Bone marrow aspirate smear: 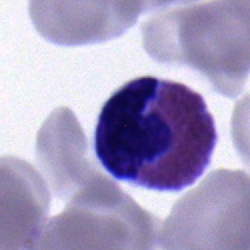 Morphological class = eosinophil.